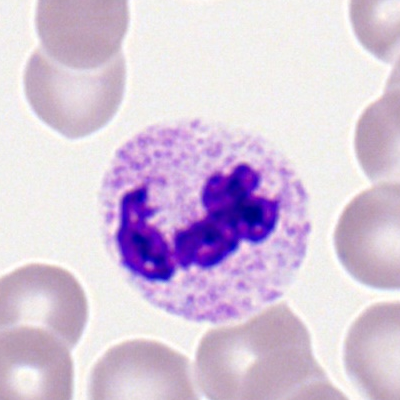
Morphological class: segmented neutrophil.